May-Grünwald-Giemsa-stained; peripheral blood smear: 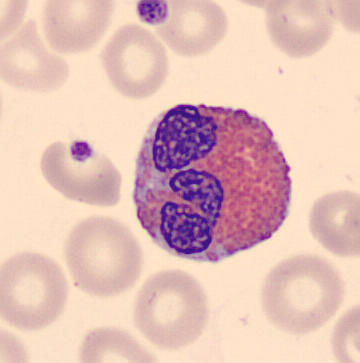Cell type = eosinophilic granulocyte.